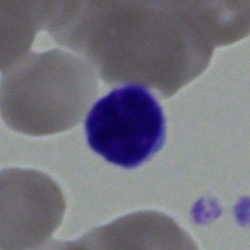 Classification: lymphocyte.